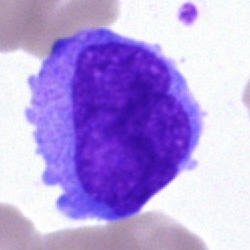 Classification — blast cell.